Peripheral blood smear · 400×400 px.
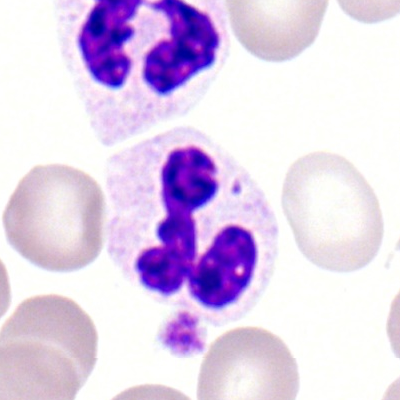Neutrophil (segmented).